Bone marrow aspirate smear: 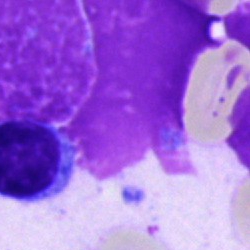Artefact.